250×250 px. Bone marrow smear — 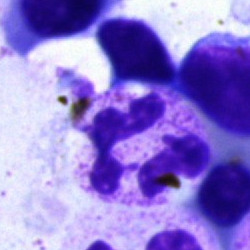

The cell shown is a segmented neutrophil.